40× oil immersion; bone marrow smear:
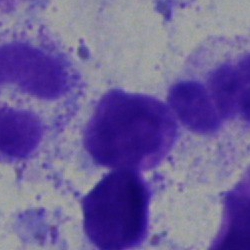
The cell type is artifact.